Bone marrow aspirate smear; cropped around one cell; 250×250: 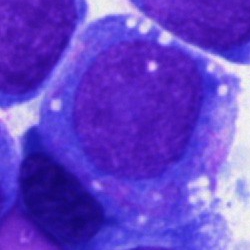Cell = blast.